Bone marrow smear.
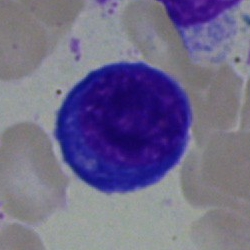

Pronormoblast.